Bone marrow smear · cropped around one cell:
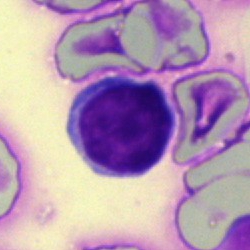{"cell_type": "lymphocyte"}